Bone marrow aspirate smear.
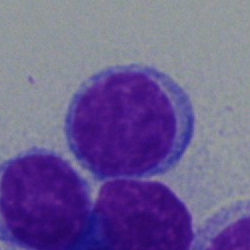Impression → lymphocyte.